Bone marrow smear
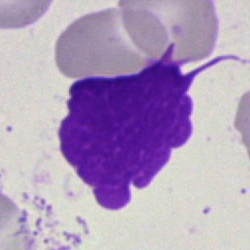 Showing an artefact.